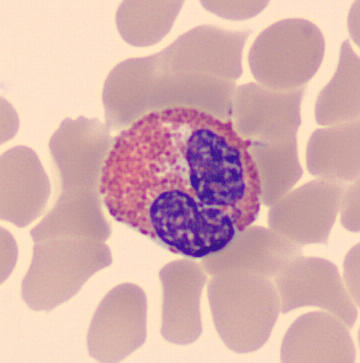

Specimen: peripheral blood smear.
Classification: eosinophilic granulocyte.